250×250. Brightfield microscopy, 40× oil immersion. Bone marrow aspirate smear — 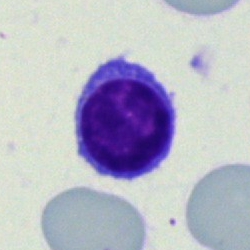
{"cell_type": "lymphocyte", "lineage": "lymphoid"}